Bone marrow aspirate smear; May-Grünwald-Giemsa/Pappenheim stain; brightfield microscopy, 40× oil immersion
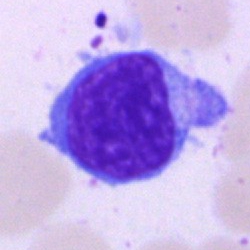 Specimen: bone marrow smear.
Classification: lymphocyte.